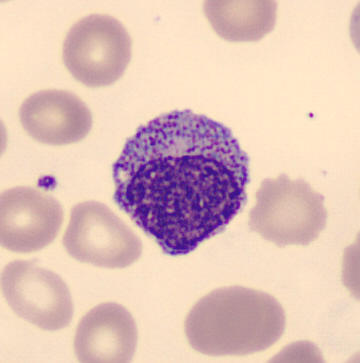

Q: What cell is this?
A: This is a myelocyte.
Acquisition: Peripheral blood film.